Bone marrow smear · brightfield, 40× oil-immersion objective:
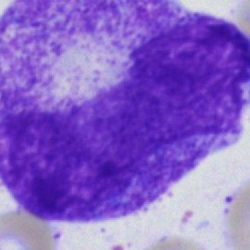 Classification: metamyelocyte.